Bone marrow smear:
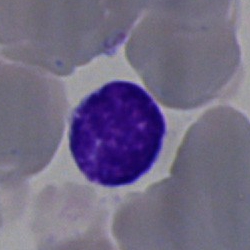 Morphological class — lymphocyte.